Bone marrow aspirate smear. Pappenheim-stained
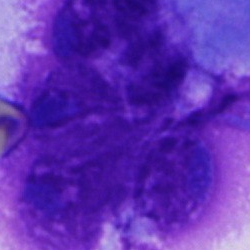Morphology → other cell.